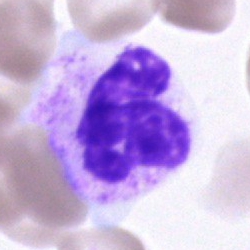 Q: Which cell type is shown here?
A: It is a segmented neutrophil.